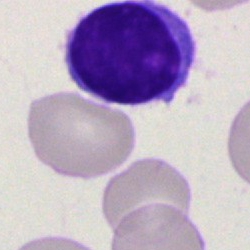 The classification is lymphocyte.